250×250. Bone marrow smear:
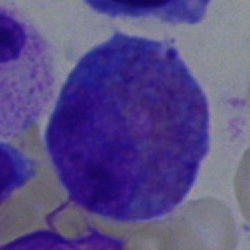This is an eosinophilic granulocyte.